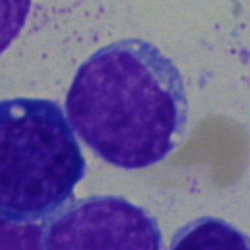
Impression — plasmacyte.